Bone marrow aspirate smear — 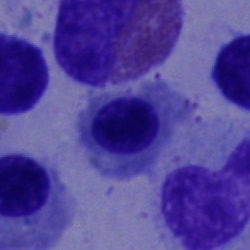

Band-form neutrophil.